Peripheral blood smear: 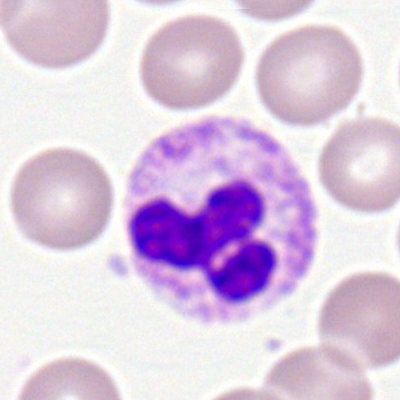

The cell shown is a segmented neutrophil.